Brightfield, 40× oil-immersion objective · bone marrow smear — 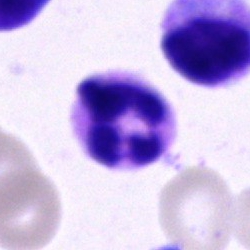

Q: What is the morphological classification of this cell?
A: A polymorphonuclear neutrophil.